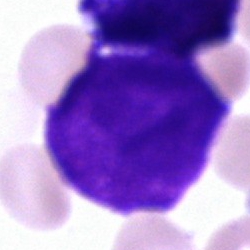 Q: What is the morphological classification of this cell?
A: Blast cell.